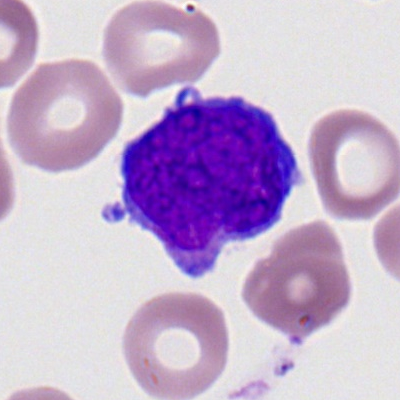Q: Which cell type is shown here?
A: It is a myeloid blast.